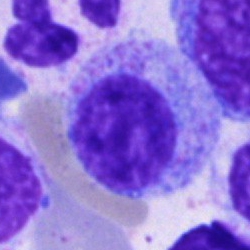Bone marrow smear showing a myelocyte.